Bone marrow smear — 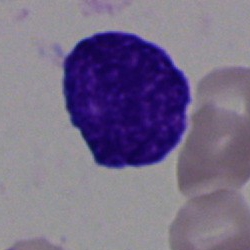
Impression — blast.